M8 digital microscope (Precipoint), 100× oil immersion. Peripheral blood film — 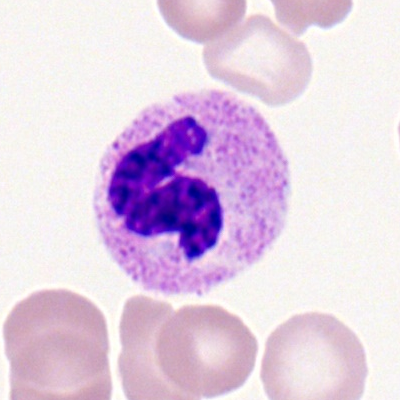 Morphology consistent with a neutrophil (segmented).